Bone marrow smear
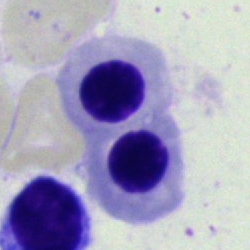Nucleated red blood cell.